Peripheral blood film:
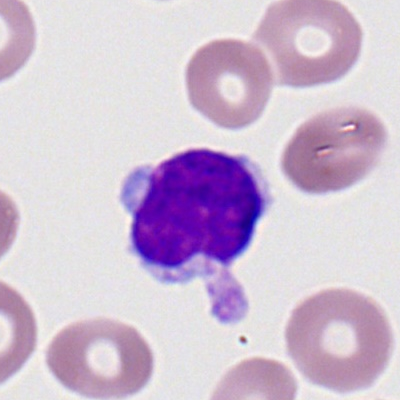 The cell type is typical lymphocyte.